Bone marrow smear: 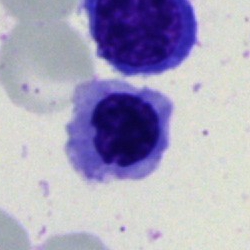 Specimen: bone marrow smear.
Cell type: erythroblast.
Lineage: erythroid.